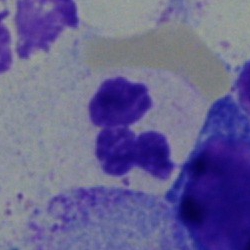
Q: What type of cell is this?
A: A segmented neutrophil.